Bone marrow aspirate smear; 250×250: 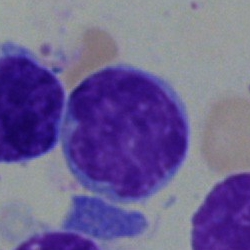
Cell: lymphocyte.